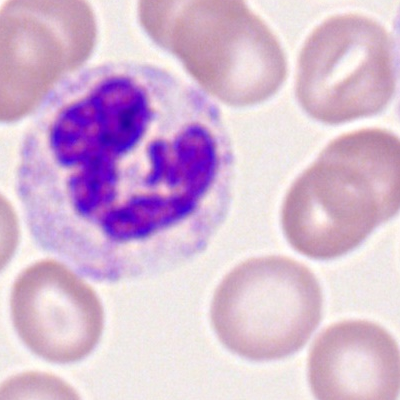 Q: What type of cell is this?
A: This is a neutrophil (segmented).